Bone marrow aspirate smear
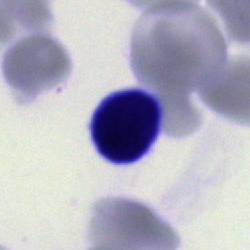{"cell_type": "lymphocyte", "lineage": "lymphoid"}